250 by 250 pixels; bone marrow aspirate smear
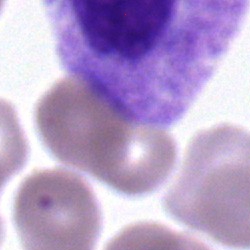

A band neutrophil.